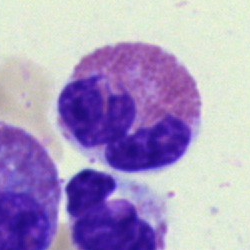Cell at the center identified as an eosinophil.